Pappenheim-stained · bone marrow aspirate smear · 40× objective, oil immersion — 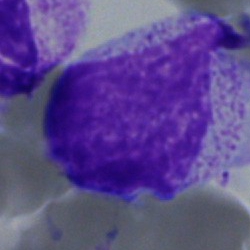Cell: myelocyte.